Peripheral blood smear
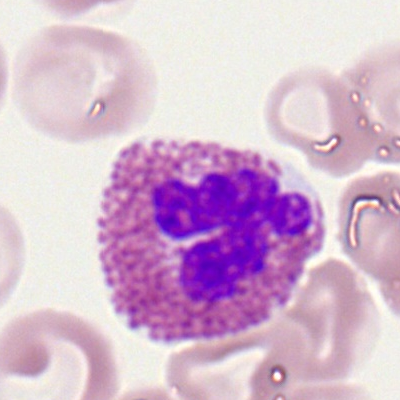 Specimen: peripheral blood smear.
Classification: eosinophilic granulocyte.
Lineage: myeloid.